Brightfield, 40× oil-immersion objective · image size 250×250 · bone marrow smear: 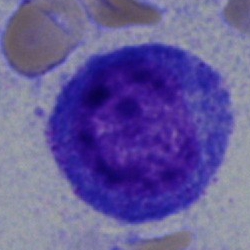Classification: progranulocyte.